Bone marrow aspirate smear: 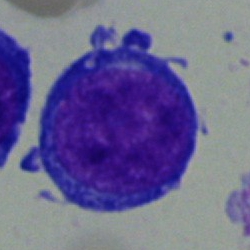

Cell type = pronormoblast.